Bone marrow aspirate smear: 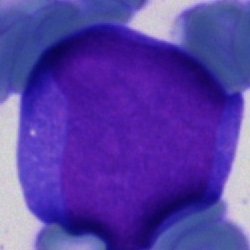Q: What cell is this?
A: Blast cell.